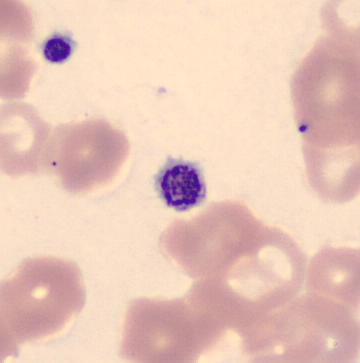

Image: Peripheral blood smear; 360×363 px. Morphology consistent with a platelet.